Bone marrow smear — 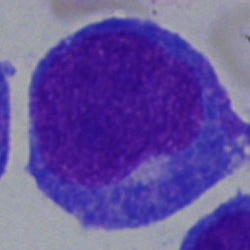

Q: Identify the cell.
A: A blast.